250 by 250 pixels. 40× objective, oil immersion. Bone marrow smear: 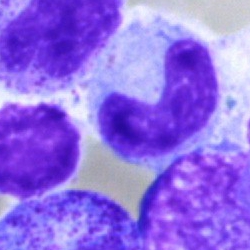

Q: Identify the cell.
A: This is a band neutrophil.